Bone marrow aspirate smear; 250×250:
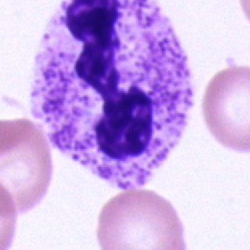

Q: What type of cell is this?
A: This is a segmented neutrophil.